250×250; May-Grünwald-Giemsa stain; bone marrow smear:
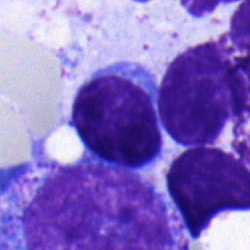
Cell — lymphocyte.